Bone marrow smear.
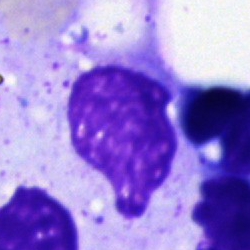 Specimen: bone marrow aspirate smear.
Cell: artifact.